Bone marrow aspirate smear
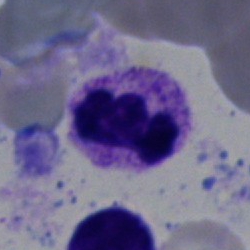 The cell type is segmented neutrophil.